40× objective, oil immersion; field centered on one cell; bone marrow smear:
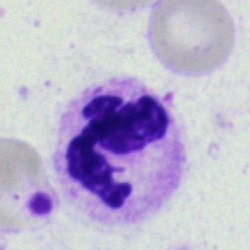
Morphological class: segmented neutrophil.